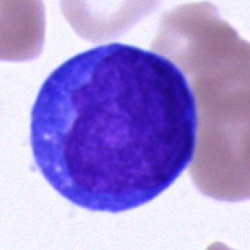 Morphological class: blast.